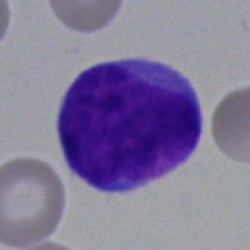
Q: Identify the cell.
A: A blast cell.